250×250; bone marrow smear; field centered on one cell: 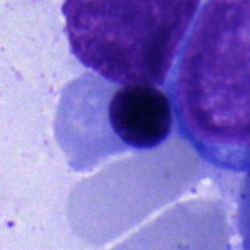

Q: What cell is this?
A: A nucleated red blood cell.